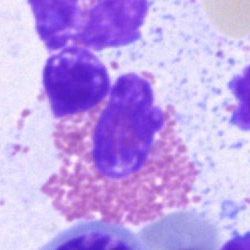
Specimen: bone marrow aspirate smear.
Morphological class: eosinophilic granulocyte.
Lineage: myeloid.